40× objective, oil immersion; bone marrow aspirate smear:
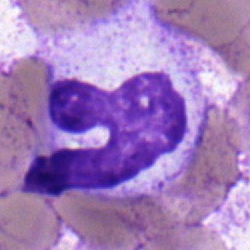 Q: What type of cell is this?
A: It is a segmented neutrophil.